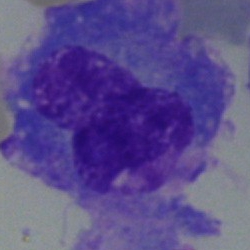A plasmacyte.